Bone marrow aspirate smear. May-Grünwald-Giemsa stain:
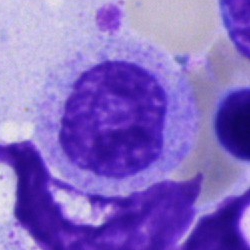

A promyelocyte.